Bone marrow aspirate smear
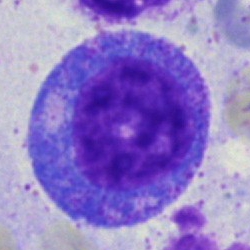 This is a progranulocyte.